Cropped around one cell · bone marrow smear
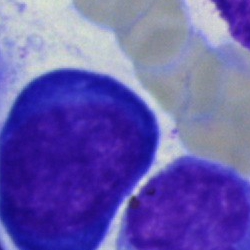

The cell shown is a proerythroblast.